Bone marrow smear — 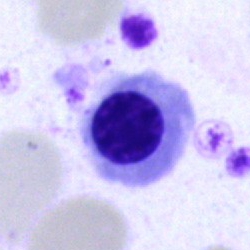
Morphology consistent with a nucleated red cell.